Bone marrow smear · Pappenheim-stained · 250 by 250 pixels — 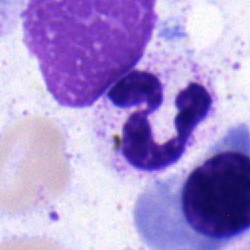
Cell type — neutrophil (segmented).